Peripheral blood film: 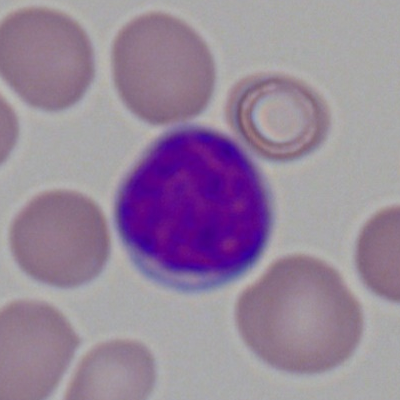Specimen: peripheral blood smear.
Cell type: lymphocyte.
Lineage: lymphoid.